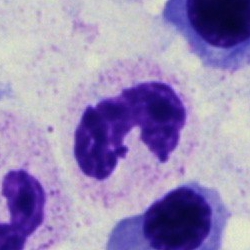The cell shown is a segmented neutrophil.